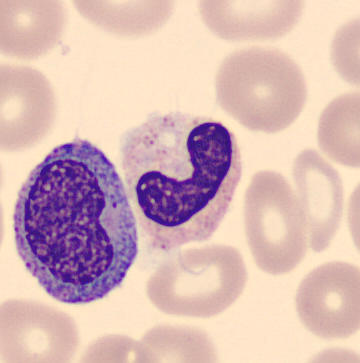

Q: Which cell type is shown here?
A: It is a stab cell.
360×363; May-Grünwald-Giemsa-stained; peripheral blood smear.